Field centered on one cell; bone marrow smear; May-Grünwald-Giemsa/Pappenheim stain — 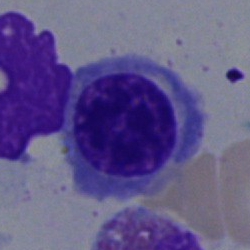 Showing a nucleated red blood cell.